Single-cell crop · 40× oil immersion · bone marrow smear:
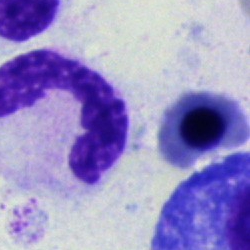 This is a band neutrophil.